Bone marrow smear: 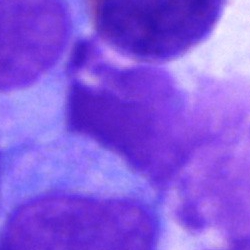
Artefact.